Bone marrow aspirate smear — 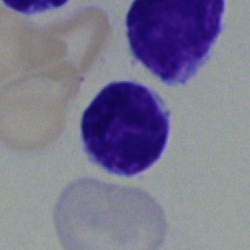
The cell shown is a lymphocyte.